Bone marrow smear; brightfield, 40× oil-immersion objective — 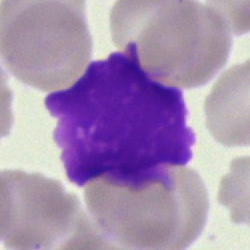
The classification is artefact.